250×250; bone marrow aspirate smear:
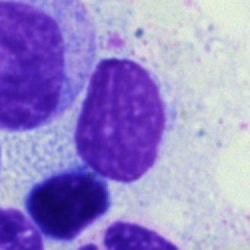
Artefact.